Bone marrow smear — 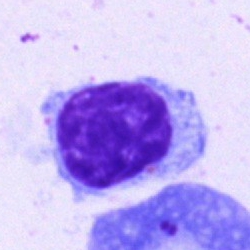 Morphology → lymphocyte.